Bone marrow smear — 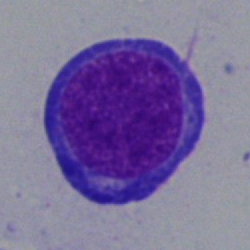

Nucleated red blood cell.